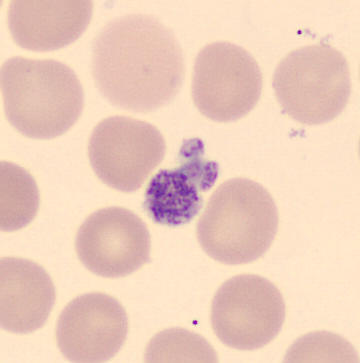
Specimen: peripheral blood film.
Morphological class: platelet.